Bone marrow aspirate smear; field centered on one cell; brightfield microscopy, 40× oil immersion.
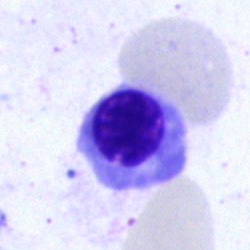
Morphology → erythroblast.